Bone marrow smear; May-Grünwald-Giemsa stain — 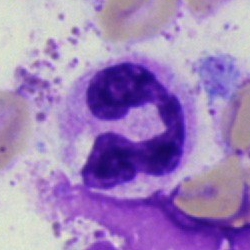

{"cell_type": "neutrophil (segmented)"}